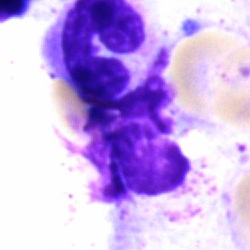

{"cell_type": "artifact"}